Bone marrow smear:
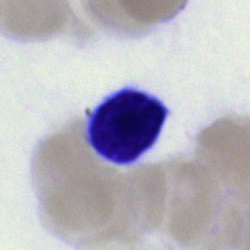 Classification: lymphocyte.